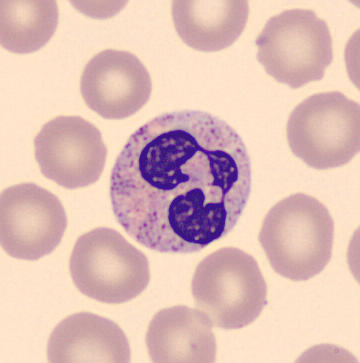

Peripheral blood smear. May Grünwald-Giemsa stain.
The classification is segmented neutrophil.